Peripheral blood smear — 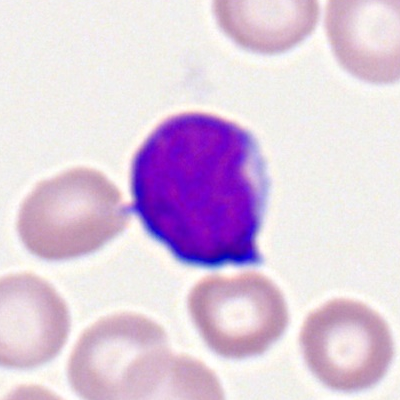{"cell_type": "lymphocyte", "lineage": "lymphoid"}